Bone marrow aspirate smear
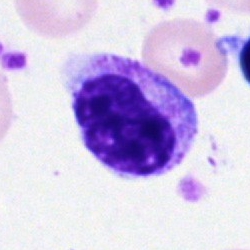Specimen: bone marrow smear.
Morphological class: metamyelocyte.